Bone marrow smear — 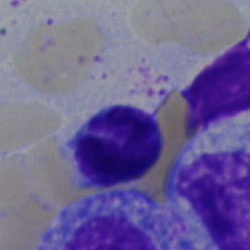
Q: What cell is this?
A: Lymphocyte.